Image size 250×250; bone marrow aspirate smear:
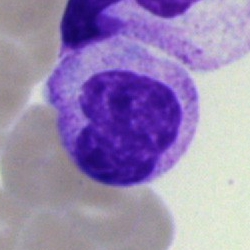{"cell_type": "artefact"}